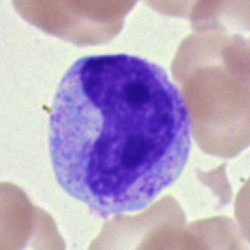

Cell at the center identified as a metamyelocyte.